Bone marrow aspirate smear.
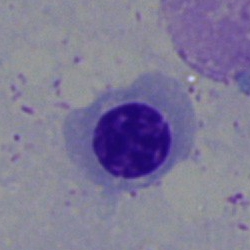Morphological class = nucleated red cell.